Bone marrow aspirate smear.
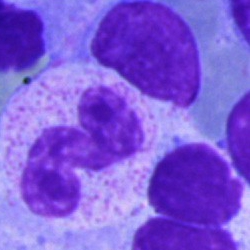
Morphological class — polymorphonuclear neutrophil.